Bone marrow aspirate smear; field centered on one cell:
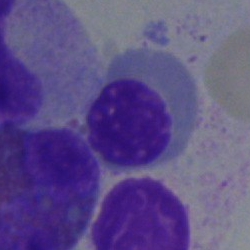
The cell is normoblast.